Peripheral blood film: 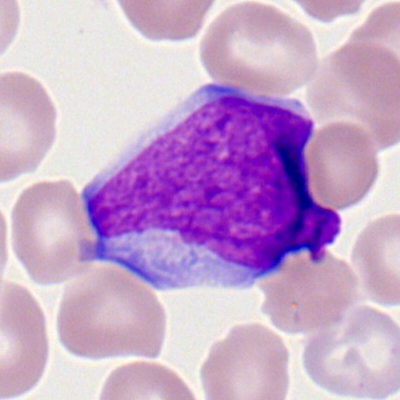 Classification — myeloblast.